Bone marrow aspirate smear:
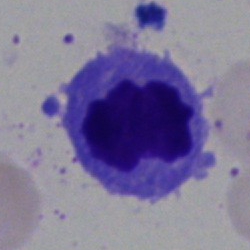

Cell type = normoblast.